Bone marrow aspirate smear. May-Grünwald-Giemsa/Pappenheim stain: 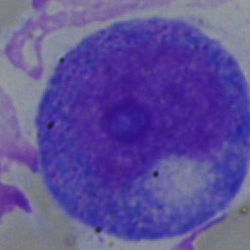Q: What is the morphological classification of this cell?
A: Promyelocyte.